Bone marrow smear. Cropped around one cell — 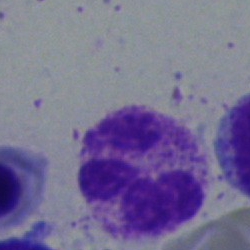This is a neutrophil (segmented).